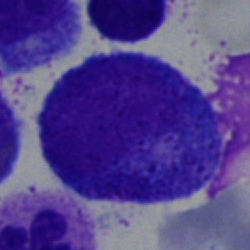 Morphological class = promyelocyte.